Bone marrow smear
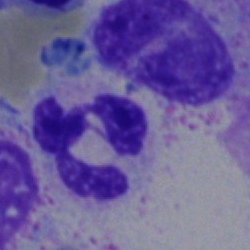Classification — neutrophil (segmented).